Brightfield microscopy, 40× oil immersion · May-Grünwald-Giemsa/Pappenheim stain · bone marrow aspirate smear: 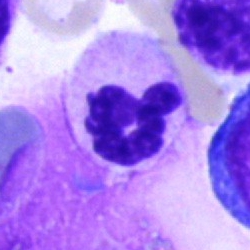
Segmented neutrophil.